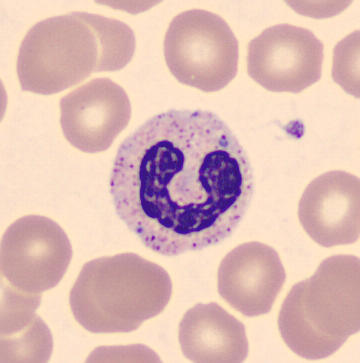

Impression → band neutrophil.

Preparation: Peripheral blood smear.